Field centered on one cell · bone marrow aspirate smear — 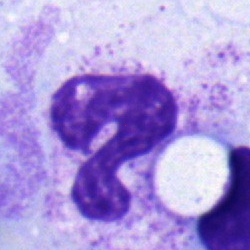

Classification: band-form neutrophil.